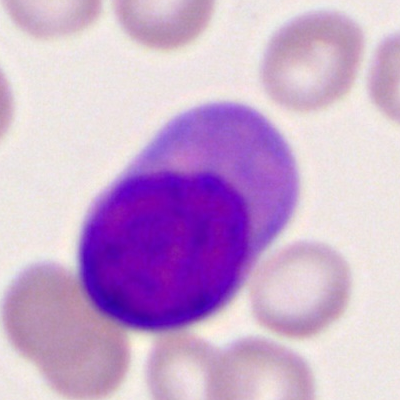Cell type = myeloblast.